Bone marrow aspirate smear — 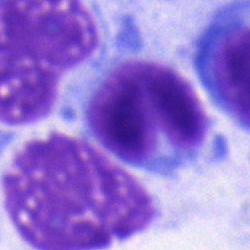
Q: Identify the cell.
A: Lymphocyte.